Bone marrow aspirate smear. 40× objective, oil immersion.
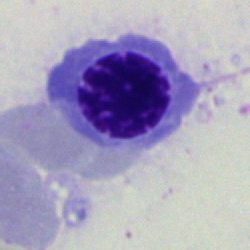

Classification = erythroblast.